250 by 250 pixels; bone marrow aspirate smear.
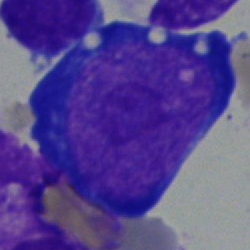 Cell: pronormoblast.